Bone marrow aspirate smear
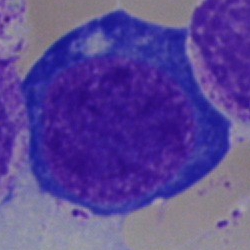This is an erythroblast.